Bone marrow smear
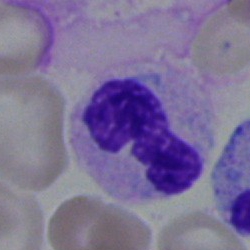 The cell shown is a segmented neutrophil.